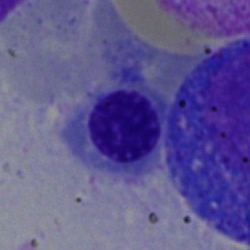

The cell type is erythroblast.